Cell of interest centered in the field · bone marrow aspirate smear · Pappenheim-stained:
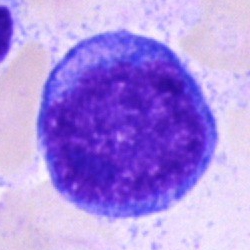 Q: What cell is this?
A: This is a blast.